Bone marrow smear — 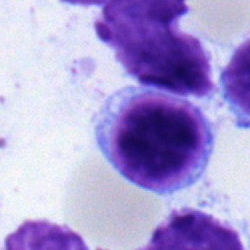
Morphological class: lymphocyte.